Bone marrow smear; May-Grünwald-Giemsa stain: 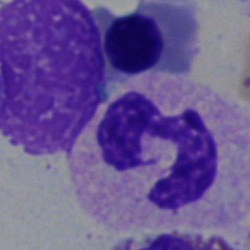
A segmented neutrophil.